Bone marrow smear. 250×250 px
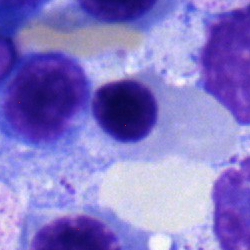
{"cell_type": "nucleated red cell", "lineage": "erythroid"}